250 by 250 pixels; bone marrow aspirate smear — 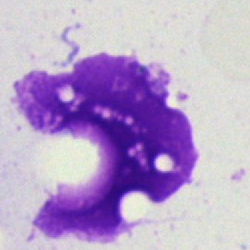 This is an artifact.